Bone marrow smear · May-Grünwald-Giemsa/Pappenheim stain: 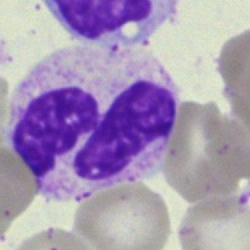

Impression → segmented neutrophil.